Peripheral blood film.
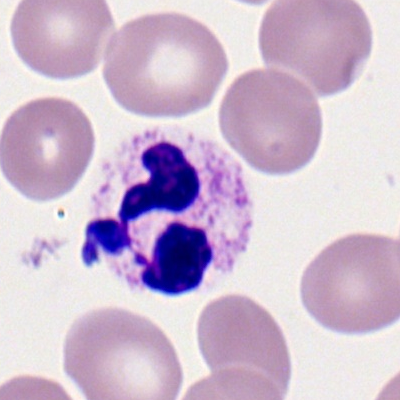 The cell shown is a neutrophil (segmented).